Bone marrow aspirate smear — 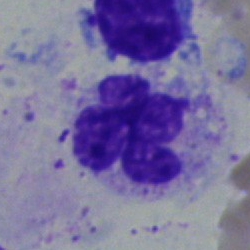Specimen: bone marrow smear.
Morphological class: neutrophil (segmented).